Bone marrow aspirate smear.
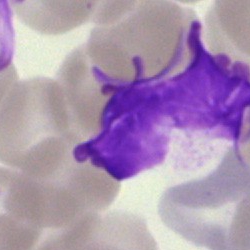 Classification: artefact.